Cropped around one cell; bone marrow smear:
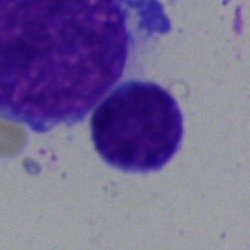

Impression → lymphocyte.